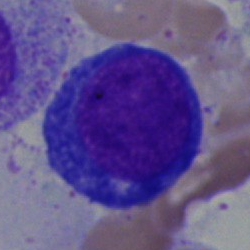Cell type: pronormoblast.